Bone marrow smear: 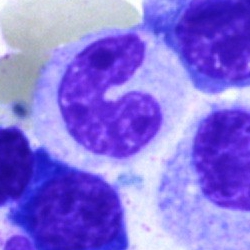
Impression — neutrophil (band).